250×250 px. Bone marrow smear: 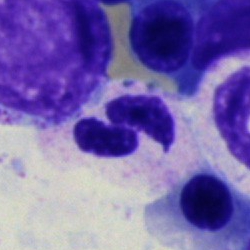

Classification — polymorphonuclear neutrophil.